Bone marrow aspirate smear
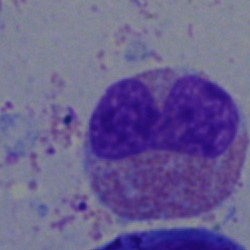

An eosinophilic granulocyte.